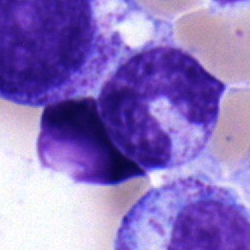 The cell type is band neutrophil.